Bone marrow aspirate smear · image size 250×250 · May-Grünwald-Giemsa stain:
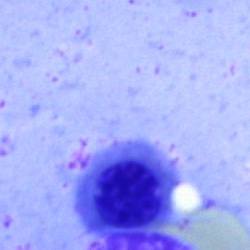
This is a nucleated red cell.